Bone marrow smear
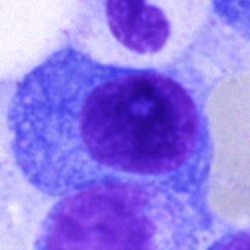
Plasma cell.